Romanowsky-stained; peripheral blood film:
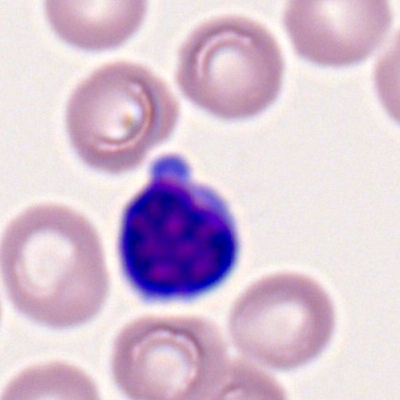 The cell shown is a lymphocyte.